Bone marrow smear · Pappenheim-stained
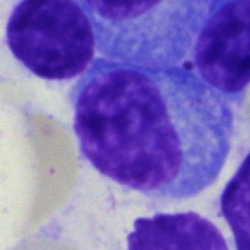
This is a plasma cell.